Bone marrow smear:
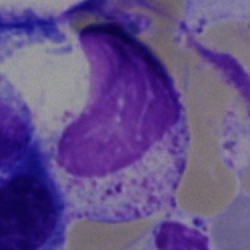Cell at the center identified as an artifact.